Bone marrow aspirate smear
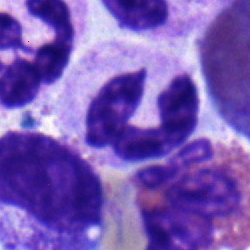
Q: What is the morphological classification of this cell?
A: Band-form neutrophil.